Bone marrow aspirate smear. Brightfield microscopy, 40× oil immersion. Cell of interest centered in the field
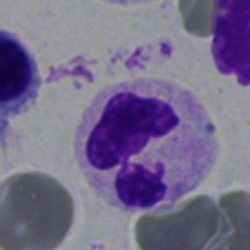A segmented neutrophil.